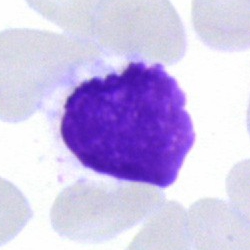

Single-cell crop from a bone marrow smear: smudge cell.